Brightfield microscopy, 40× oil immersion; bone marrow aspirate smear
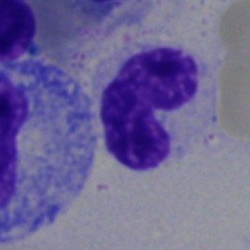 Impression — band neutrophil.